Peripheral blood film: 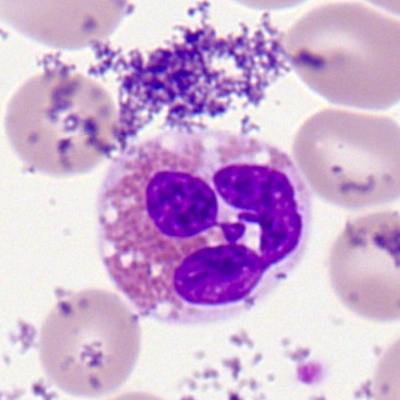

Q: Which cell type is shown here?
A: It is an eosinophil.